Bone marrow smear — 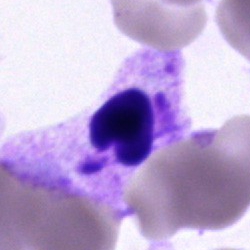The morphological class is unidentifiable cell.